Bone marrow smear. 40× objective, oil immersion. 250×250: 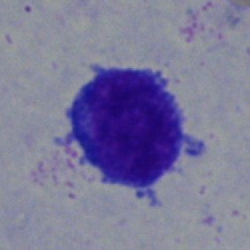Specimen: bone marrow aspirate smear.
Classification: lymphocyte.
Lineage: lymphoid.